Bone marrow smear.
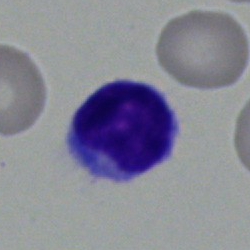 Cell type: lymphocyte.